Bone marrow aspirate smear:
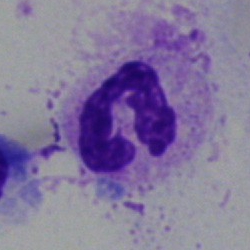Impression → polymorphonuclear neutrophil.